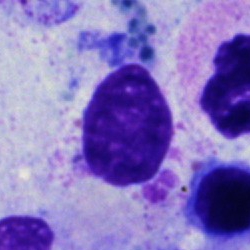Impression → artifact.